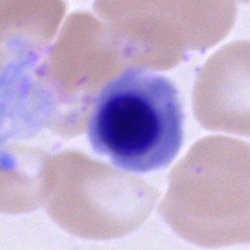Bone marrow smear showing a nucleated red blood cell.